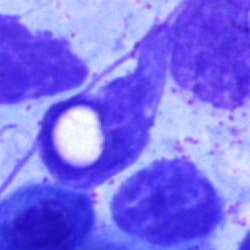

Q: What is shown here?
A: Artefact.